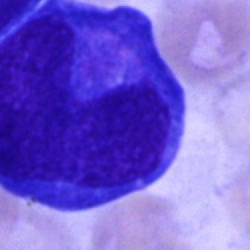
Impression → blast.